Bone marrow aspirate smear · cell of interest centered in the field: 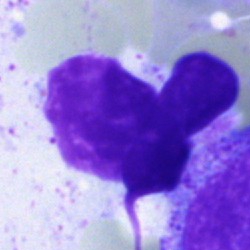Impression → artifact.